Bone marrow smear.
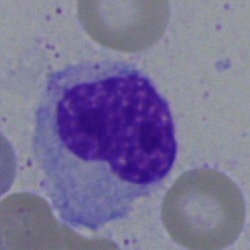A monocyte.